Peripheral blood smear. Image size 400×400 — 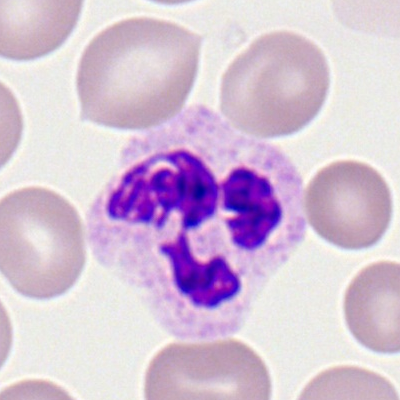

Morphology consistent with a neutrophil (segmented).